Cell of interest centered in the field · brightfield, 40× oil-immersion objective · bone marrow smear — 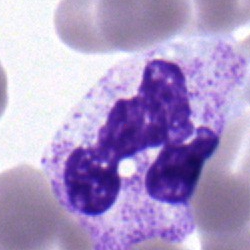A polymorphonuclear neutrophil.